Field centered on one cell · bone marrow aspirate smear
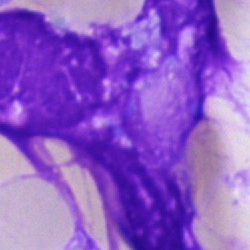

Specimen: bone marrow aspirate smear.
Morphological class: artifact.